Bone marrow smear · image size 250×250 — 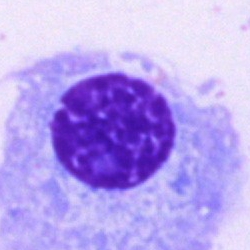Cell — plasmacyte.